Bone marrow smear · 250×250
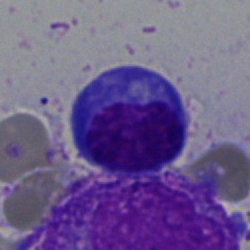
Specimen: bone marrow aspirate smear.
Morphological class: lymphocyte.